Bone marrow aspirate smear — 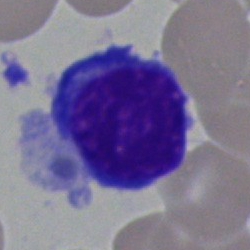

The cell type is plasma cell.